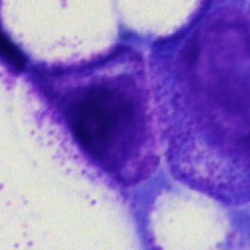 Cell type — artefact.